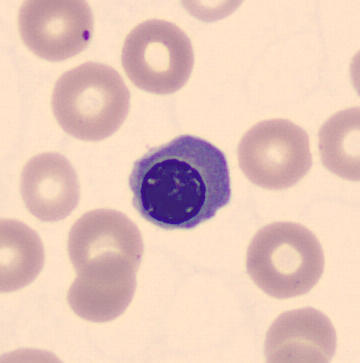
May Grünwald-Giemsa stain; peripheral blood smear.

Q: What cell is this?
A: It is a nucleated red blood cell.